Bone marrow aspirate smear · Pappenheim-stained: 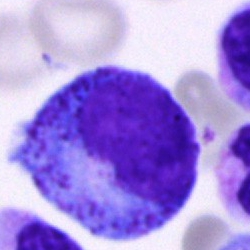Classification — promyelocyte.